Peripheral blood smear; 100× oil immersion; cropped around one cell:
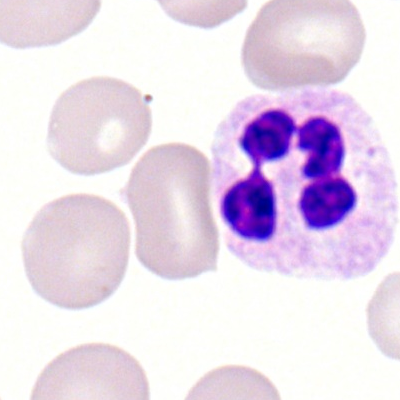Q: Identify the cell.
A: This is a neutrophil (segmented).